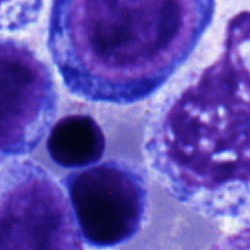Cell at the center identified as a proerythroblast.